Bone marrow aspirate smear:
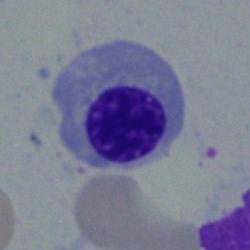

An erythroblast.